Bone marrow smear; 250×250 px.
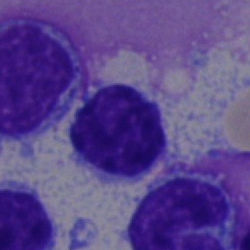Morphology consistent with a lymphocyte.